400×400 px. 100× objective, oil immersion. Peripheral blood smear: 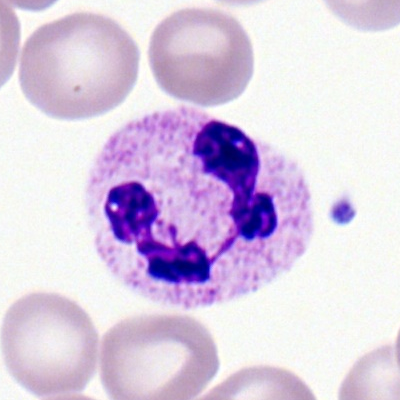
The morphological class is polymorphonuclear neutrophil.